Bone marrow smear
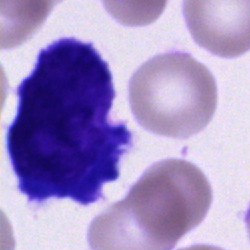 Q: What is the morphological classification of this cell?
A: It is an unidentifiable cell.